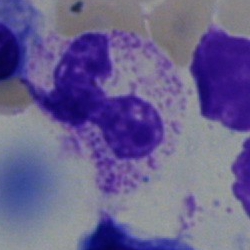
Q: Identify the cell.
A: This is a segmented neutrophil.